Bone marrow smear
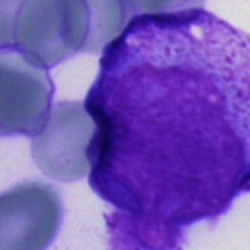
Morphology consistent with a blast cell.